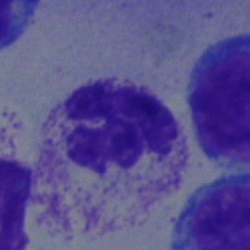

Single-cell crop from a bone marrow smear: segmented neutrophil.